Bone marrow aspirate smear:
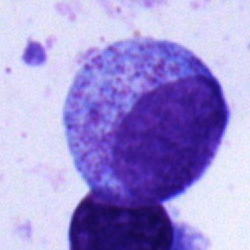The morphological class is myelocyte.